Bone marrow smear
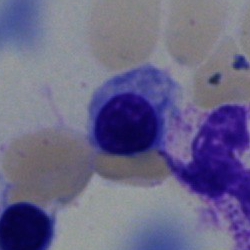 Q: Which cell type is shown here?
A: An erythroblast.